Bone marrow aspirate smear: 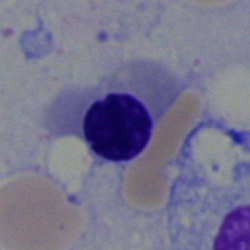 Nucleated red blood cell.